Bone marrow aspirate smear.
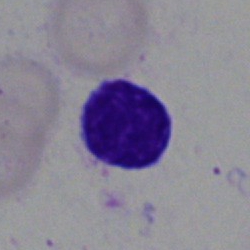
Impression — lymphocyte.